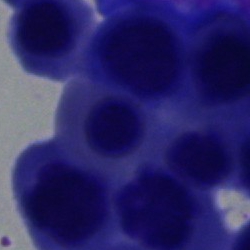

Specimen: bone marrow smear.
Morphological class: nucleated red blood cell.